Bone marrow smear — 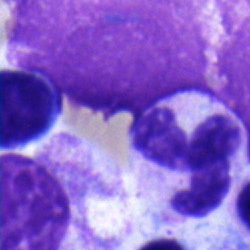
Morphology → lymphocyte.